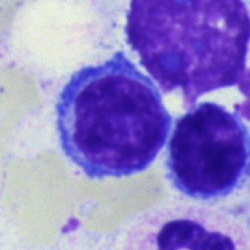

Specimen: bone marrow smear.
Morphological class: lymphocyte.
Lineage: lymphoid.